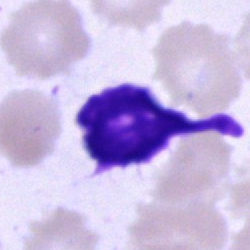 Classification = unidentifiable cell.